Bone marrow smear; 40× oil immersion; 250 by 250 pixels: 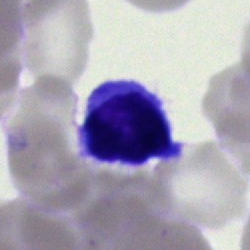 Specimen: bone marrow aspirate smear.
Cell: lymphocyte.